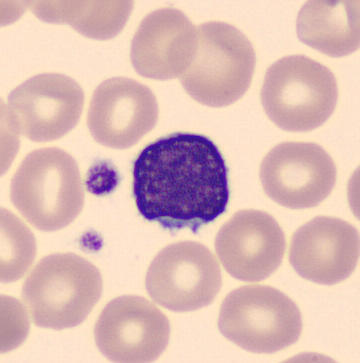
Q: What cell is this?
A: This is a lymphocyte.

May-Grünwald-Giemsa-stained; peripheral blood film; 360×363.